MGG-stained · bone marrow aspirate smear: 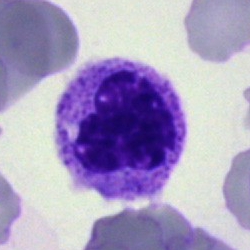Cell — polymorphonuclear neutrophil.